Bone marrow smear · Pappenheim-stained
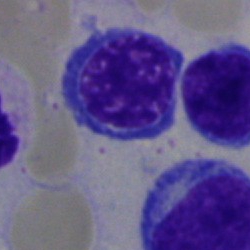Q: Which cell type is shown here?
A: Nucleated red cell.